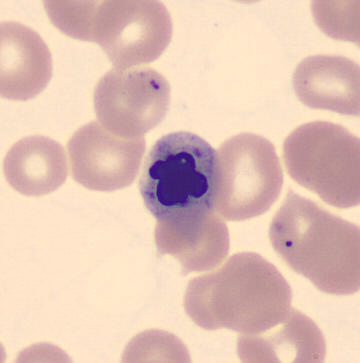

Preparation: Peripheral blood film.
Showing a nucleated red cell.